Bone marrow aspirate smear — 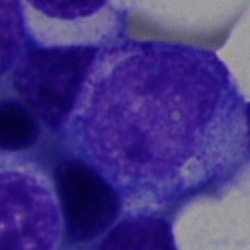
This is a progranulocyte.